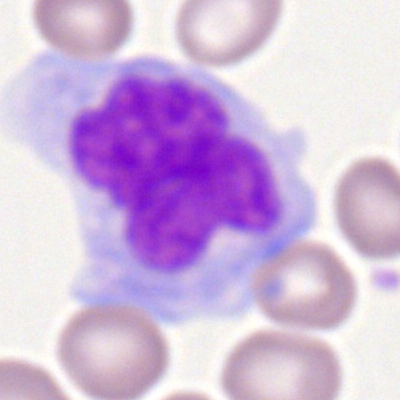 Peripheral blood smear showing a monocyte.